Bone marrow aspirate smear: 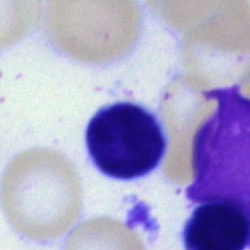 Showing a lymphocyte.